Peripheral blood film:
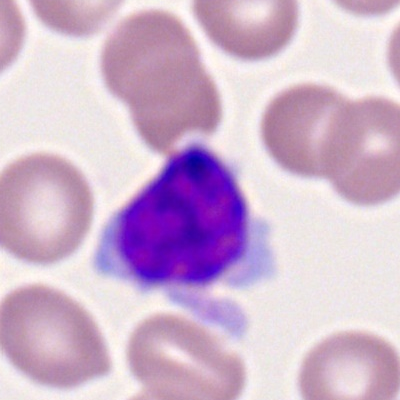

Morphology — lymphocyte.